Bone marrow aspirate smear.
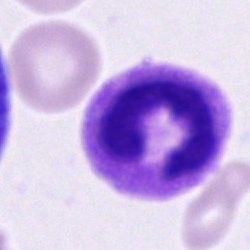

Q: What cell is this?
A: Segmented neutrophil.